Bone marrow aspirate smear:
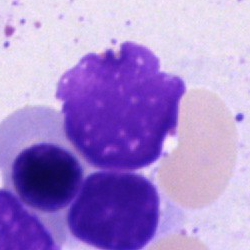The cell shown is an artefact.